Bone marrow smear: 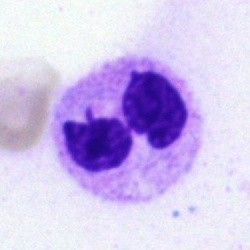 The cell type is polymorphonuclear neutrophil.